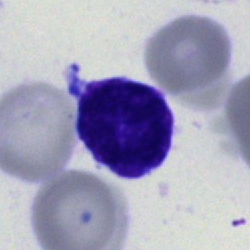
Cell = blast cell.